250 by 250 pixels. Field centered on one cell. Bone marrow smear: 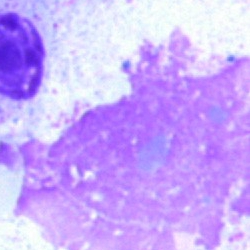 Specimen: bone marrow aspirate smear.
Morphological class: artifact.